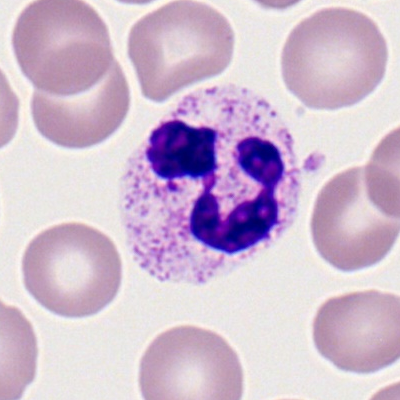

Segmented neutrophil.